Bone marrow aspirate smear. May-Grünwald-Giemsa/Pappenheim stain — 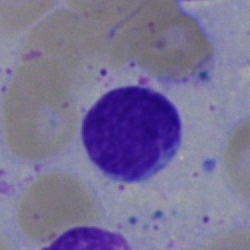 Q: Which cell type is shown here?
A: This is a lymphocyte.